Bone marrow aspirate smear: 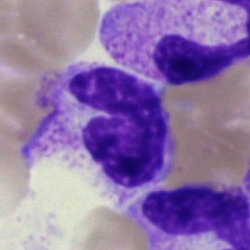Morphology consistent with a stab cell.